Bone marrow aspirate smear — 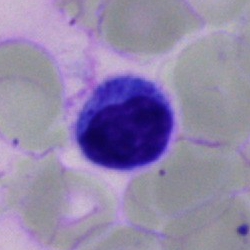 Showing a lymphocyte.